Bone marrow aspirate smear; 40× oil immersion:
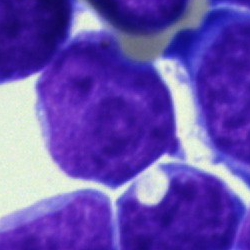
Cell type — blast.